Cell of interest centered in the field; bone marrow aspirate smear.
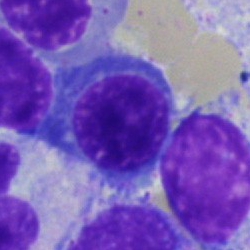
The cell is nucleated red cell.